Bone marrow aspirate smear:
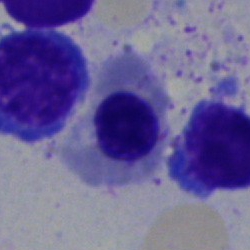 Specimen: bone marrow aspirate smear.
Classification: erythroblast.
Lineage: erythroid.